Image size 250×250; bone marrow smear.
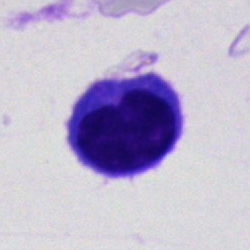 The cell is lymphocyte.